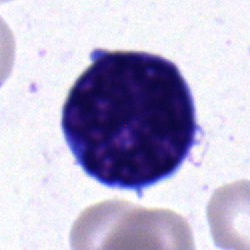

Showing a monocyte.